Bone marrow aspirate smear.
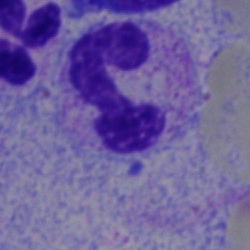Cell type: segmented neutrophil.